Peripheral blood smear:
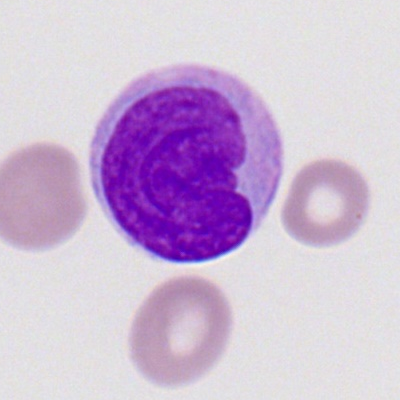Myeloid blast.